Single-cell crop · bone marrow smear:
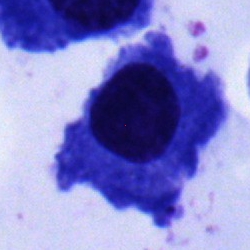

Showing a plasma cell.